Peripheral blood film.
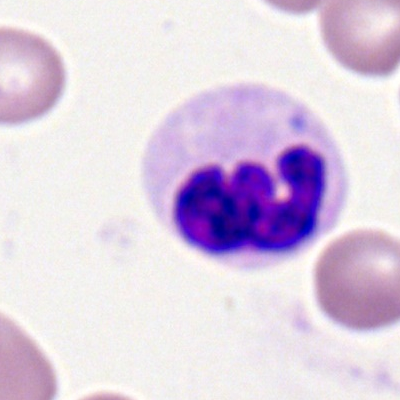Q: What is shown here?
A: It is a polymorphonuclear neutrophil.